Bone marrow smear — 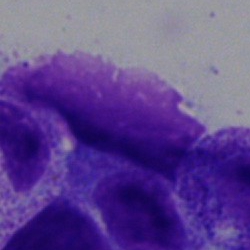The cell shown is an artifact.